Cropped around one cell · bone marrow aspirate smear
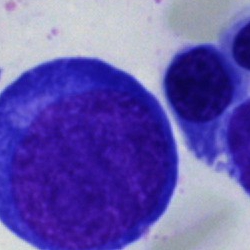
A pronormoblast.